Bone marrow aspirate smear.
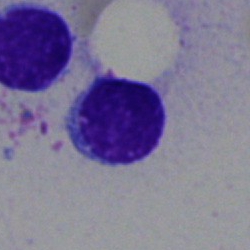Showing a lymphocyte.